Bone marrow smear
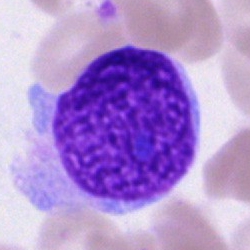

{"cell_type": "artefact"}